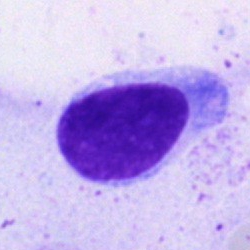

Morphology consistent with a lymphocyte.